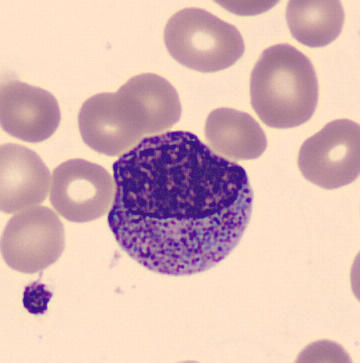 360×363. Peripheral blood smear.
Q: What is shown here?
A: It is a myelocyte.